May-Grünwald-Giemsa/Pappenheim stain; bone marrow smear; 40× objective, oil immersion.
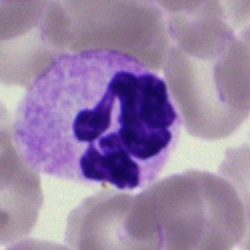 Classification: polymorphonuclear neutrophil.